MGG-stained · 250×250 · bone marrow aspirate smear.
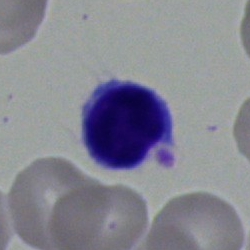 Classification — lymphocyte.